Bone marrow smear. Cell of interest centered in the field: 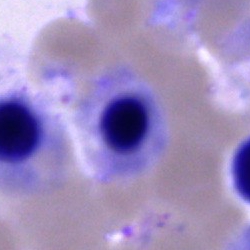Specimen: bone marrow aspirate smear.
Cell type: erythroblast.
Lineage: erythroid.